Field centered on one cell. 250 by 250 pixels. Bone marrow smear — 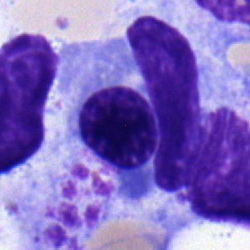

This is a nucleated red cell.